Bone marrow aspirate smear; MGG-stained — 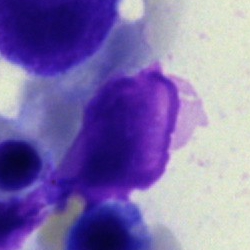Q: What is shown here?
A: Artefact.